Bone marrow smear · Pappenheim-stained — 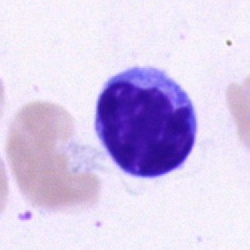
Specimen: bone marrow smear.
Cell type: lymphocyte.
Lineage: lymphoid.